Bone marrow aspirate smear; 40× oil immersion: 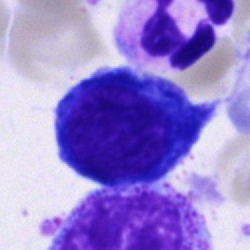
{"cell_type": "normoblast", "lineage": "erythroid"}